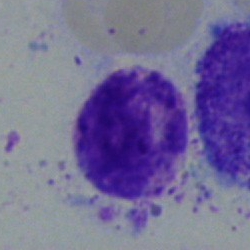
Bone marrow smear showing a basophilic granulocyte.